Brightfield, 40× oil-immersion objective; bone marrow smear — 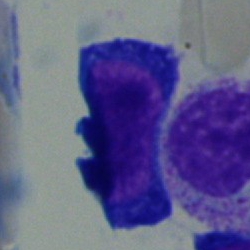 Specimen: bone marrow smear.
Classification: proerythroblast.
Lineage: erythroid.